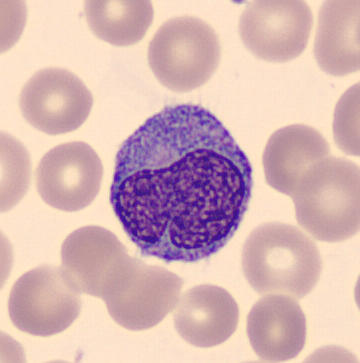 Cell type — monocyte.